Bone marrow aspirate smear.
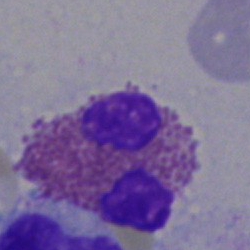 Cell type = eosinophil.